May-Grünwald-Giemsa stain; bone marrow aspirate smear — 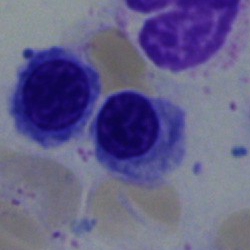

The cell type is erythroblast.